Bone marrow aspirate smear.
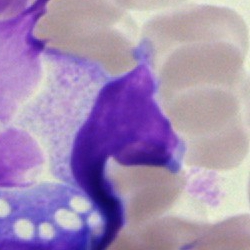
An artefact.